Bone marrow smear — 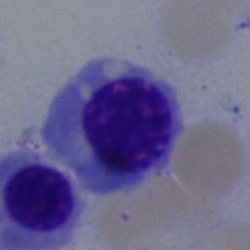Specimen: bone marrow aspirate smear.
Morphological class: nucleated red cell.